May-Grünwald-Giemsa/Pappenheim stain; 250×250 px; bone marrow smear.
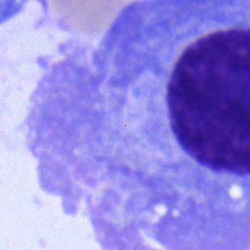

The cell type is plasma cell.